Bone marrow smear — 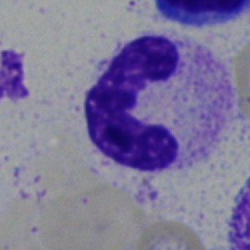
Classification = band-form neutrophil.